Bone marrow aspirate smear — 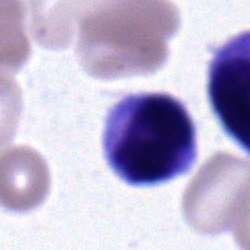The cell shown is a monocyte.